Bone marrow aspirate smear · 250 by 250 pixels:
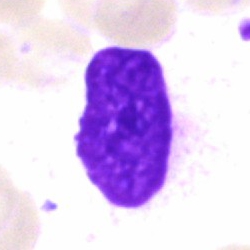Q: What is shown here?
A: Artifact.